Peripheral blood smear
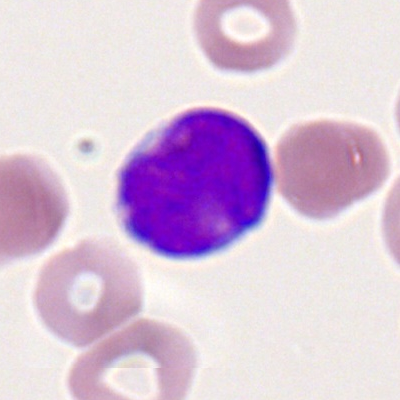
This is a myeloid blast.